Bone marrow aspirate smear; Pappenheim-stained; 250×250 px
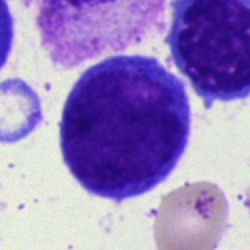

The cell is lymphocyte.